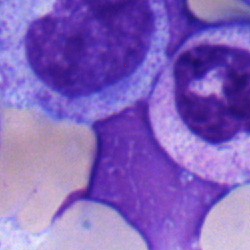
A metamyelocyte on a bone marrow smear.